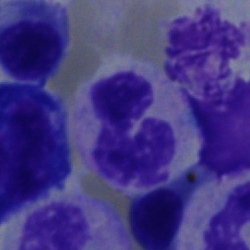

Impression — segmented neutrophil.